360×363. Peripheral blood smear.
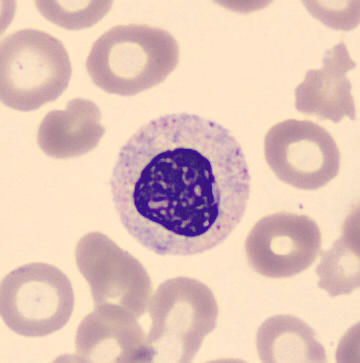
Morphological class: myelocyte.